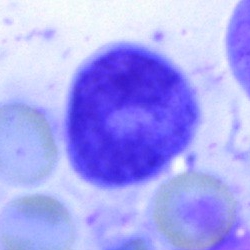
Specimen: bone marrow smear.
Cell type: unidentifiable cell.